Brightfield, 40× oil-immersion objective. Bone marrow aspirate smear:
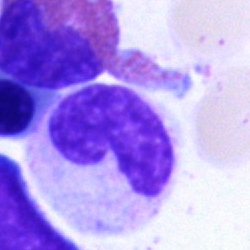

Q: What type of cell is this?
A: This is a neutrophil (band).